Bone marrow aspirate smear. Pappenheim-stained. Image size 250×250:
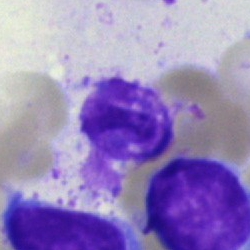
Specimen: bone marrow aspirate smear.
Morphological class: artefact.